Brightfield microscopy, 40× oil immersion · bone marrow smear
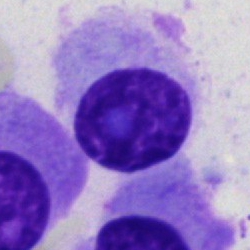 Morphology consistent with an artefact.